Bone marrow smear
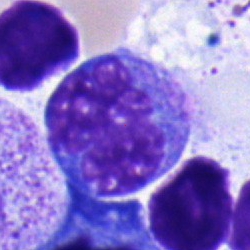
The classification is erythroblast.